Bone marrow smear
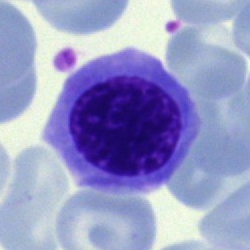Q: What cell is this?
A: Normoblast.